Bone marrow smear · Pappenheim-stained
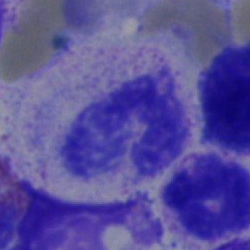 Q: What is shown here?
A: A polymorphonuclear neutrophil.